Bone marrow aspirate smear; 40× oil immersion:
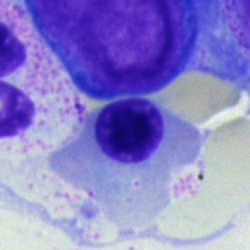 Specimen: bone marrow smear.
Cell type: nucleated red cell.
Lineage: erythroid.